Field centered on one cell · May-Grünwald-Giemsa/Pappenheim stain · bone marrow aspirate smear:
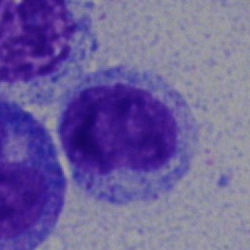
Q: What is the morphological classification of this cell?
A: Unidentifiable cell.